Bone marrow smear — 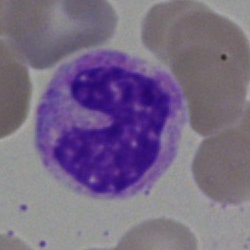 Classification: band-form neutrophil.